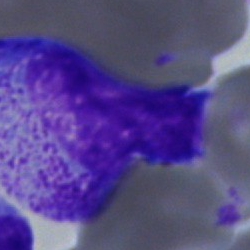
Bone marrow smear showing a progranulocyte.